Bone marrow aspirate smear · 40× objective, oil immersion
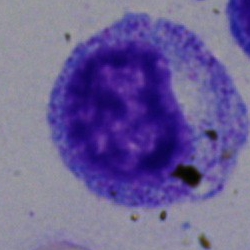

Q: What cell is this?
A: Myelocyte.